Bone marrow aspirate smear · 40× objective, oil immersion — 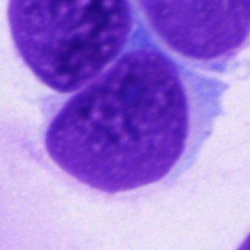

The cell shown is an artefact.